May-Grünwald-Giemsa stain; bone marrow smear
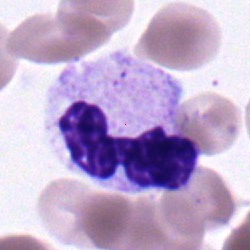Impression → neutrophil (segmented).